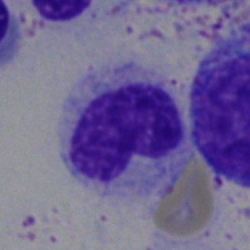

Specimen: bone marrow aspirate smear.
Cell type: stab cell.